Bone marrow smear — 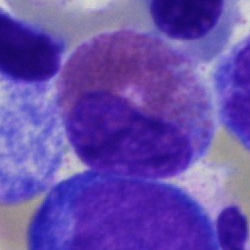
Cell = eosinophilic granulocyte.